Bone marrow aspirate smear — 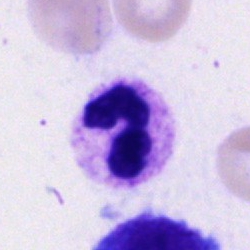

Morphology consistent with a polymorphonuclear neutrophil.